Bone marrow aspirate smear:
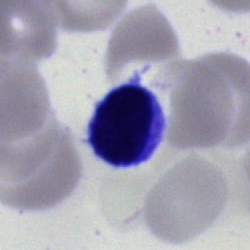
Specimen: bone marrow aspirate smear.
Cell type: lymphocyte.
Lineage: lymphoid.